Bone marrow smear.
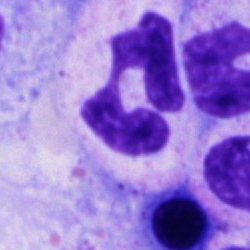Morphology consistent with a segmented neutrophil.